Bone marrow smear — 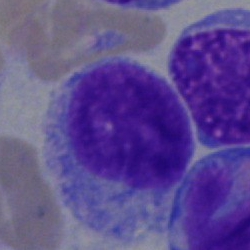

A blast.